May-Grünwald-Giemsa stain · image size 250×250 · bone marrow smear.
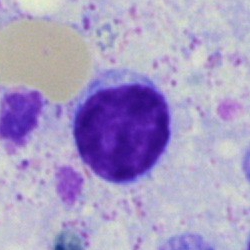
Cell type = lymphocyte.